Brightfield microscopy, 40× oil immersion · bone marrow aspirate smear:
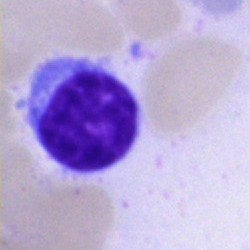Q: What is shown here?
A: This is a lymphocyte.